Bone marrow aspirate smear.
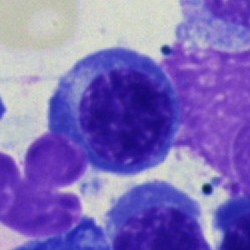Classification — normoblast.